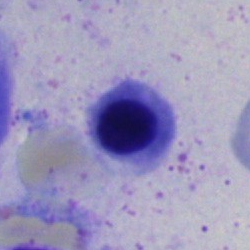
Morphology → erythroblast.